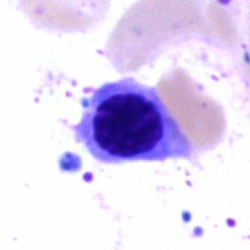

Morphology — nucleated red cell.